Bone marrow aspirate smear · May-Grünwald-Giemsa stain:
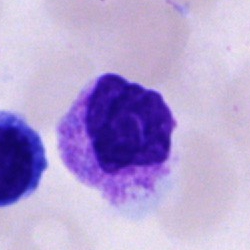
Morphological class: segmented neutrophil.